Peripheral blood smear. Cell of interest centered in the field. 360×363:
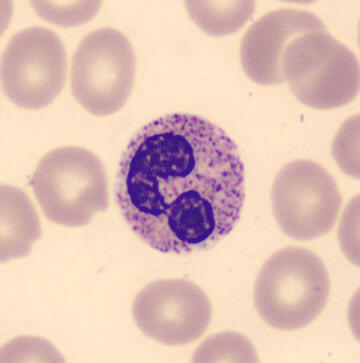 Q: What is the morphological classification of this cell?
A: It is a polymorphonuclear neutrophil.